Bone marrow smear · MGG-stained — 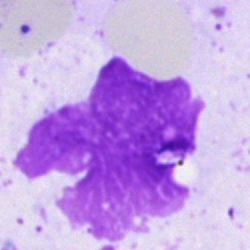

Specimen: bone marrow aspirate smear.
Classification: artifact.